Bone marrow smear
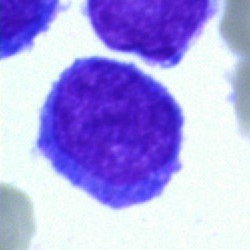

Cell type: blast cell.